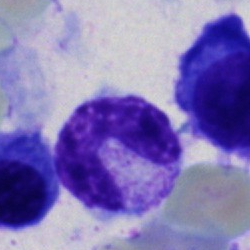
Morphological class: band-form neutrophil.